Peripheral blood film:
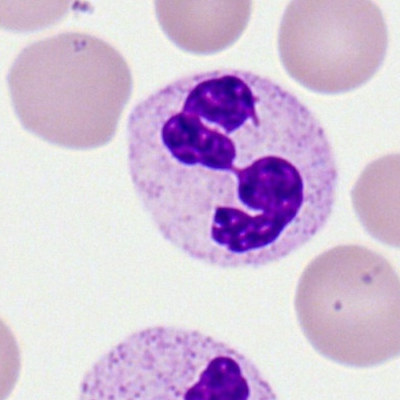Morphology → segmented neutrophil.